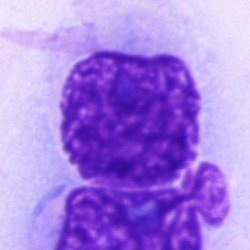 Single-cell crop from a bone marrow smear: artefact.